Bone marrow smear; field centered on one cell; MGG-stained
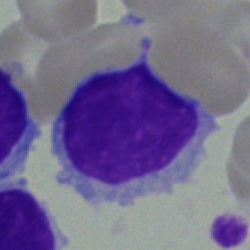 The cell shown is a lymphocyte.